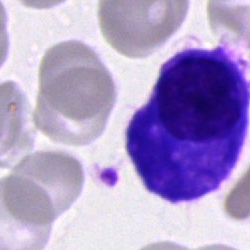
Q: Which cell type is shown here?
A: A plasmacyte.